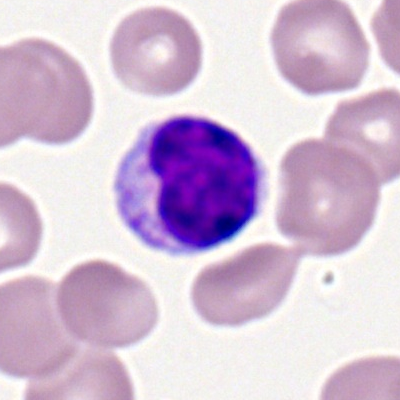Classification: typical lymphocyte.